Cell of interest centered in the field · 250×250 · bone marrow aspirate smear: 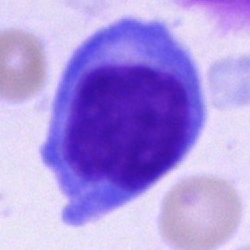
Classification: blast.